Bone marrow smear. 40× oil immersion — 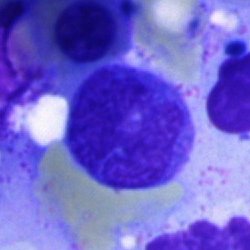Showing a lymphocyte.